Bone marrow aspirate smear
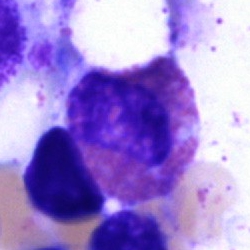

The cell shown is an eosinophilic granulocyte.